Bone marrow aspirate smear.
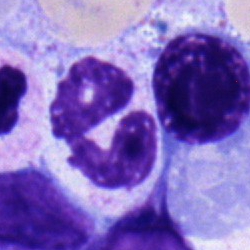

Showing a neutrophil (segmented).